Bone marrow aspirate smear:
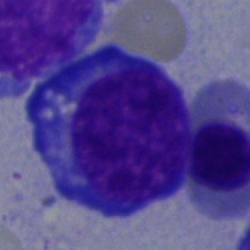
Impression — proerythroblast.